Bone marrow smear: 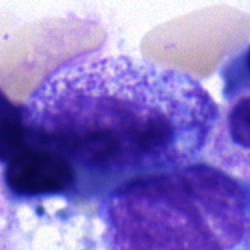
The cell shown is a myelocyte.